Bone marrow smear
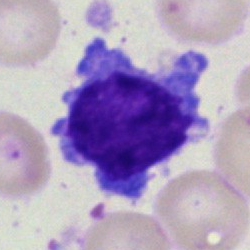
Morphology → lymphocyte.